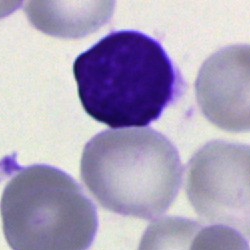

Q: What type of cell is this?
A: Lymphocyte.